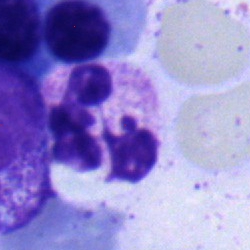{"cell_type": "segmented neutrophil", "lineage": "myeloid"}